Brightfield microscopy, 40× oil immersion; bone marrow aspirate smear — 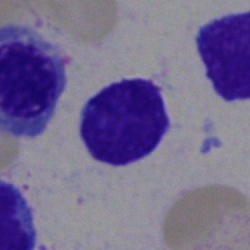 Morphological class — lymphocyte.